Bone marrow aspirate smear · cropped around one cell: 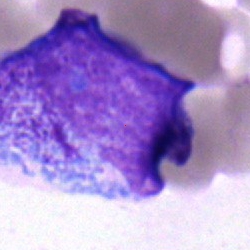 The cell is blast.